Bone marrow aspirate smear: 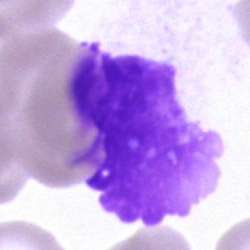 Q: What is shown here?
A: It is an artefact.